Bone marrow smear
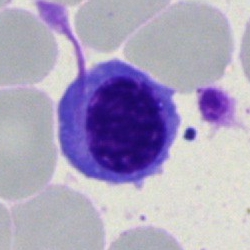
Morphology — nucleated red cell.